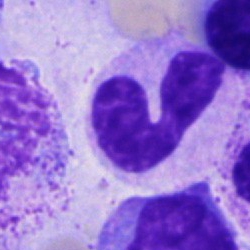Morphological class = neutrophil (band).